Cropped around one cell · bone marrow aspirate smear
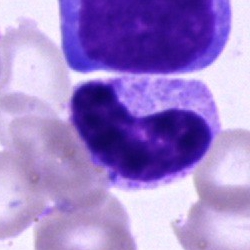
Specimen: bone marrow aspirate smear.
Cell type: stab cell.